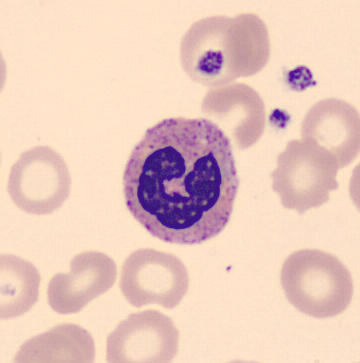
Peripheral blood film; CellaVision DM96 digital cell image; single-cell crop.

Cell at the center identified as a neutrophil (band).